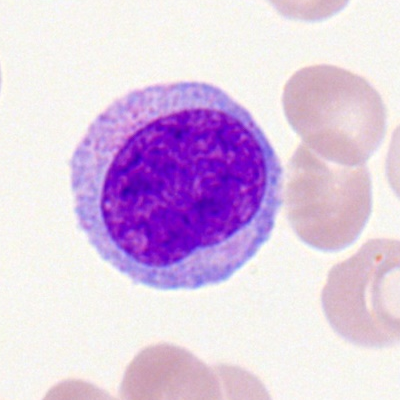Impression — monocyte.